Bone marrow smear · 40× objective, oil immersion — 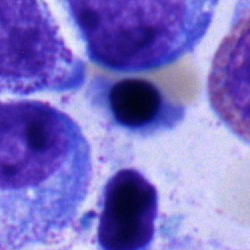
Q: What type of cell is this?
A: This is a progranulocyte.